250 by 250 pixels. Bone marrow aspirate smear
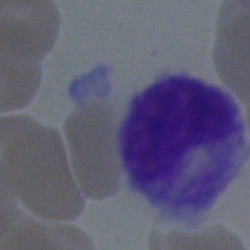 {"cell_type": "metamyelocyte", "lineage": "myeloid"}